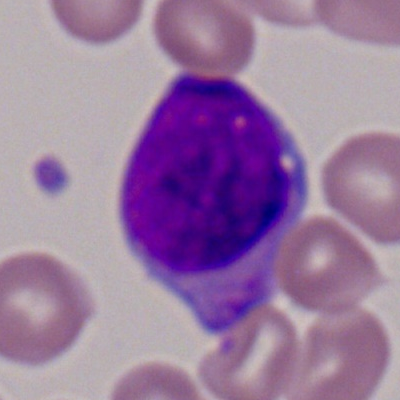 Morphological class — myeloblast.